Peripheral blood smear
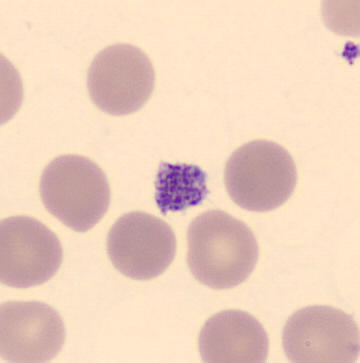

Q: What is shown here?
A: Thrombocyte.